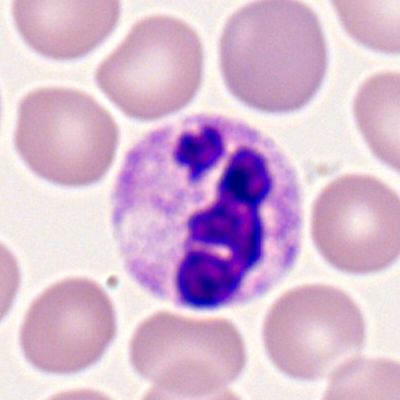
Peripheral blood smear showing a segmented neutrophil.